Pappenheim-stained · bone marrow aspirate smear · image size 250×250:
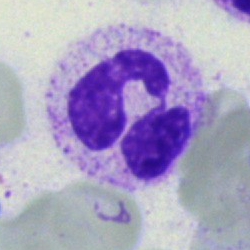{"cell_type": "segmented neutrophil"}